Bone marrow aspirate smear: 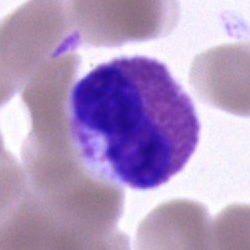

Showing an eosinophilic granulocyte.